Bone marrow smear
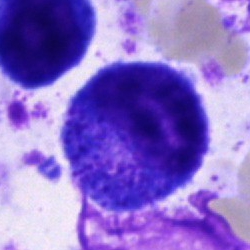
Q: What type of cell is this?
A: It is a progranulocyte.